Bone marrow aspirate smear.
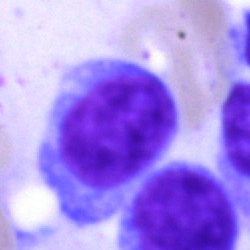 Lymphocyte.